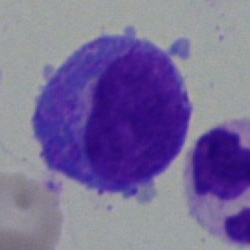
This is a blast cell.